Peripheral blood film
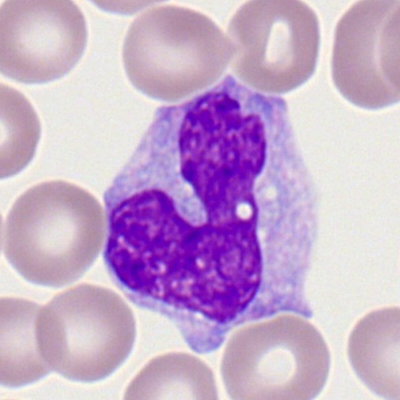
The cell shown is a monocyte.